Bone marrow aspirate smear:
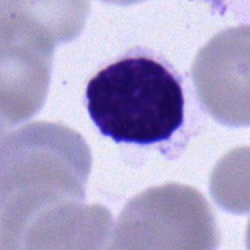Q: What is the morphological classification of this cell?
A: A lymphocyte.